Bone marrow aspirate smear:
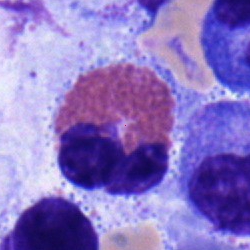Specimen: bone marrow smear.
Cell type: eosinophil.